250×250. Bone marrow aspirate smear.
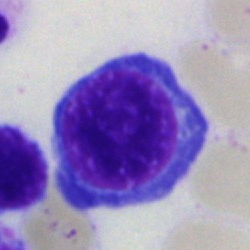

Specimen: bone marrow aspirate smear.
Cell type: nucleated red cell.